Bone marrow aspirate smear:
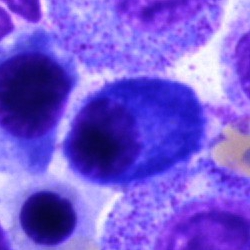 Specimen: bone marrow aspirate smear.
Morphological class: plasmacyte.